Pappenheim-stained; bone marrow smear: 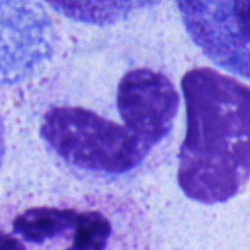 Morphology consistent with a band-form neutrophil.